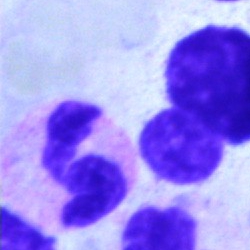 A polymorphonuclear neutrophil on a bone marrow smear.